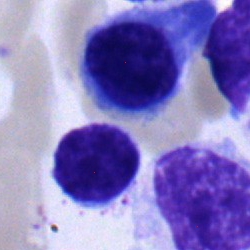

Showing a nucleated red blood cell.